Bone marrow smear; 40× objective, oil immersion — 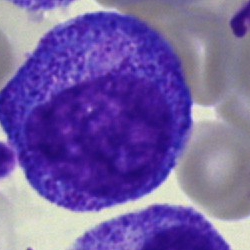

Impression → progranulocyte.